Bone marrow smear:
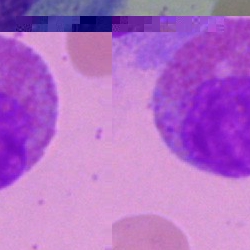 Morphological class = eosinophil.